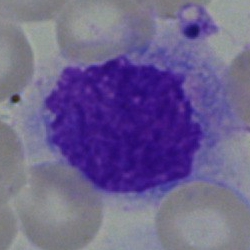
Bone marrow smear showing an artefact.